Bone marrow aspirate smear; May-Grünwald-Giemsa stain
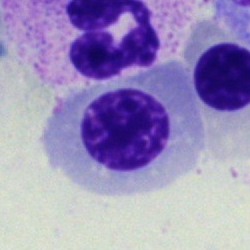 {"cell_type": "nucleated red cell", "lineage": "erythroid"}